Bone marrow aspirate smear; cropped around one cell: 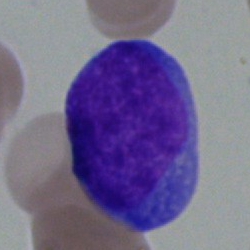

A blast.